Bone marrow smear · 40× objective, oil immersion — 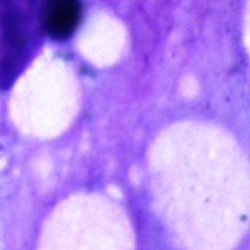 Specimen: bone marrow aspirate smear.
Cell: artefact.